Bone marrow aspirate smear — 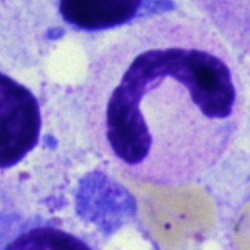
Morphology consistent with a segmented neutrophil.